Peripheral blood film: 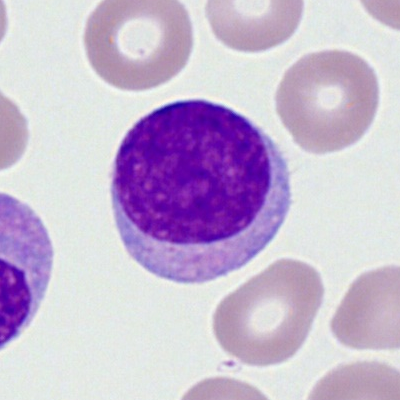
Cell at the center identified as a myeloblast.